Bone marrow aspirate smear.
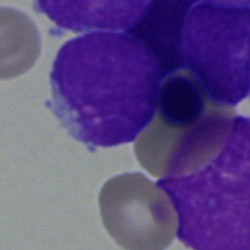Morphology consistent with a blast cell.